Bone marrow aspirate smear:
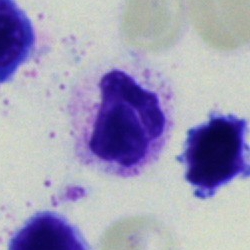

Cell at the center identified as a neutrophil (segmented).